Bone marrow aspirate smear:
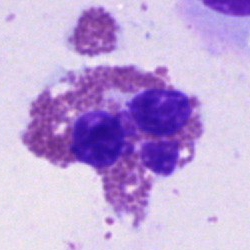An eosinophil.